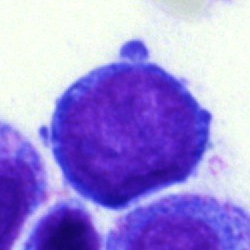
Single-cell crop from a bone marrow smear: blast.